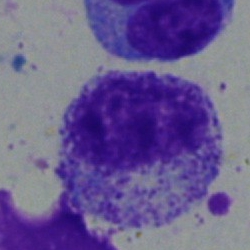
This is a myelocyte.